Brightfield, 40× oil-immersion objective; bone marrow aspirate smear
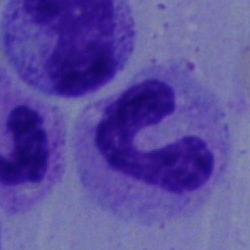

Impression — band neutrophil.